Peripheral blood film. May-Grünwald-Giemsa-stained. CellaVision DM96 digital cell image.
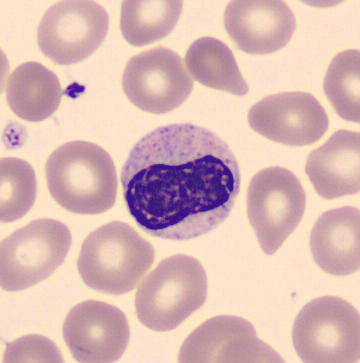A metamyelocyte.